Bone marrow aspirate smear. 40× oil immersion.
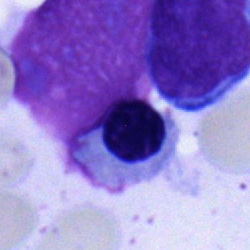
Impression → nucleated red cell.